Pappenheim-stained · bone marrow smear — 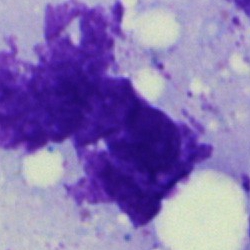

The cell shown is an artefact.